Bone marrow aspirate smear.
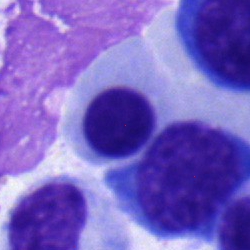
{"cell_type": "nucleated red cell", "lineage": "erythroid"}